Bone marrow aspirate smear: 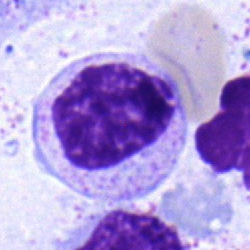
Specimen: bone marrow smear.
Morphological class: myelocyte.